Bone marrow smear: 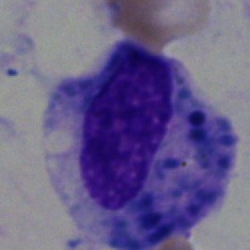Impression → unidentifiable cell.